Field centered on one cell. Bone marrow aspirate smear.
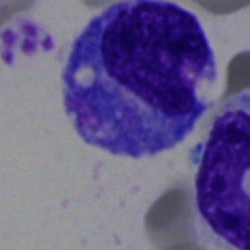Classification = progranulocyte.